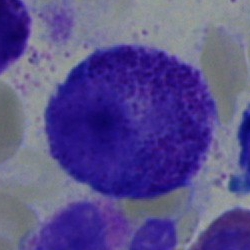

Q: What type of cell is this?
A: Promyelocyte.